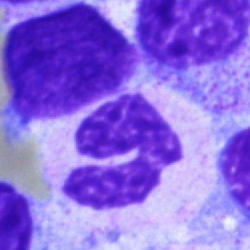 {"cell_type": "polymorphonuclear neutrophil", "lineage": "myeloid"}